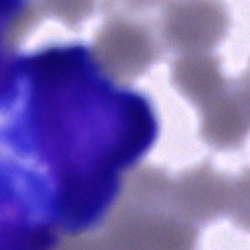
Q: What cell is this?
A: This is a blast cell.